Peripheral blood film
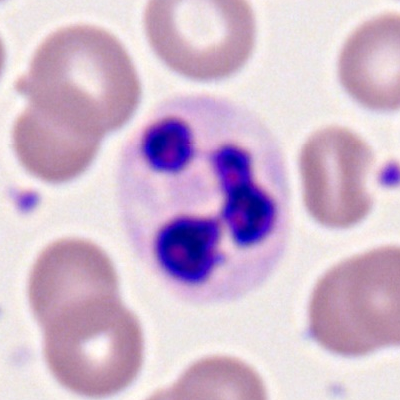

{"cell_type": "neutrophil (segmented)", "lineage": "myeloid"}